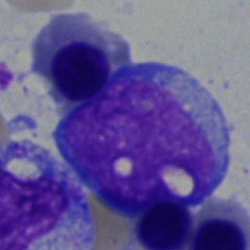
Impression → blast.